Bone marrow smear — 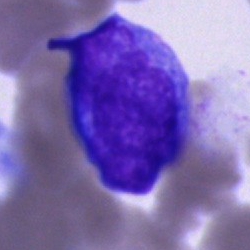A blast cell.